Bone marrow aspirate smear:
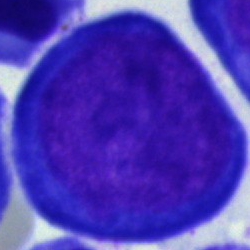
Q: What cell is this?
A: This is a pronormoblast.